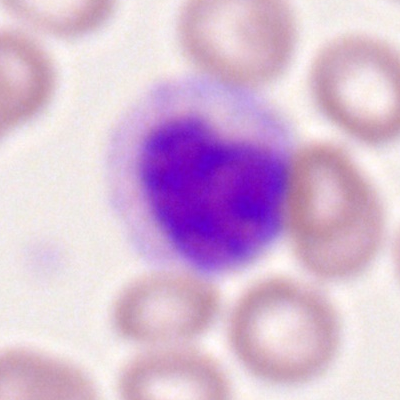

Q: What cell is this?
A: This is a metamyelocyte.